Bone marrow smear · cropped around one cell:
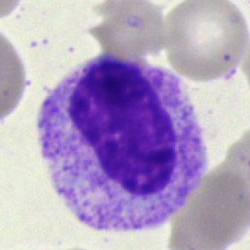
Specimen: bone marrow aspirate smear.
Cell: metamyelocyte.